Peripheral blood smear
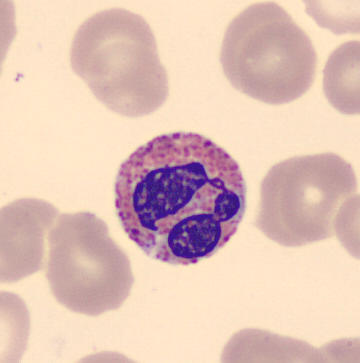
Cell type = eosinophil.